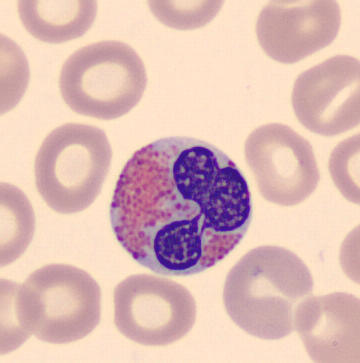Impression → eosinophil.